Brightfield, 40× oil-immersion objective. Bone marrow smear:
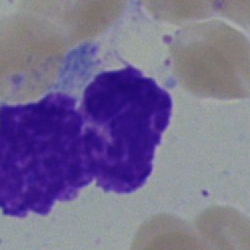An artifact.